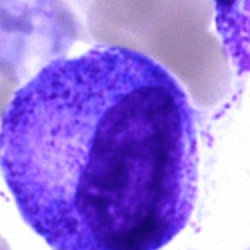Specimen: bone marrow smear.
Cell type: progranulocyte.